Cropped around one cell · bone marrow aspirate smear: 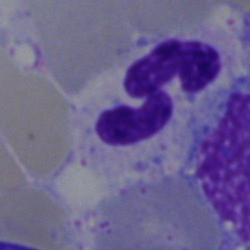

A neutrophil (segmented).